MGG-stained. Bone marrow aspirate smear.
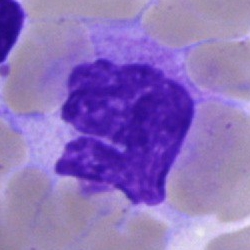Classification — unidentifiable cell.